Bone marrow smear
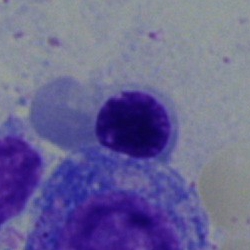Cell at the center identified as an erythroblast.